Bone marrow aspirate smear
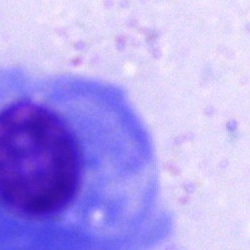

The classification is plasmacyte.